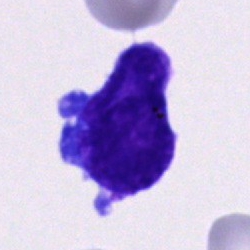A blast on a bone marrow smear.